Bone marrow aspirate smear · 250×250 px · May-Grünwald-Giemsa/Pappenheim stain:
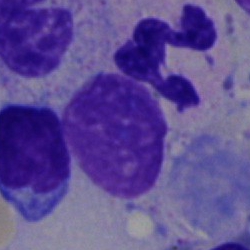Morphology → polymorphonuclear neutrophil.